Brightfield microscopy, 40× oil immersion · bone marrow aspirate smear: 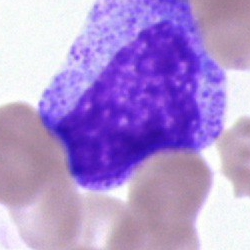 Specimen: bone marrow smear.
Cell type: myelocyte.